Single-cell crop. Bone marrow aspirate smear: 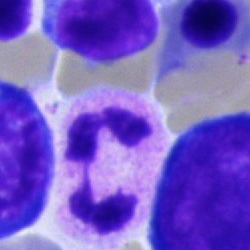 Cell — neutrophil (segmented).